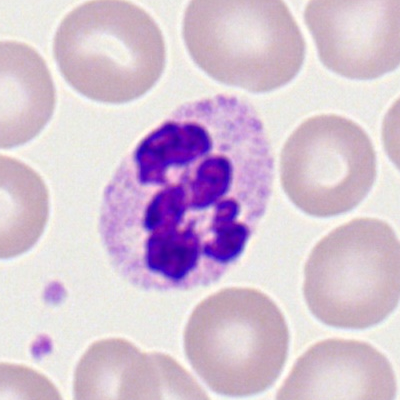

Q: What is shown here?
A: It is a neutrophil (segmented).